Bone marrow aspirate smear:
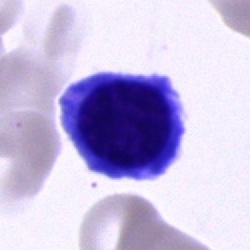 Q: What is shown here?
A: It is an artifact.